Bone marrow aspirate smear. Single-cell crop:
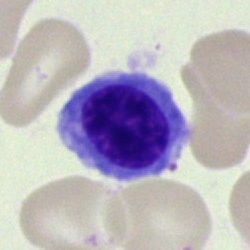 Morphology consistent with a nucleated red blood cell.